Brightfield microscopy, 40× oil immersion · Pappenheim-stained · bone marrow aspirate smear: 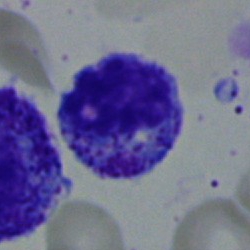 The cell shown is a myelocyte.